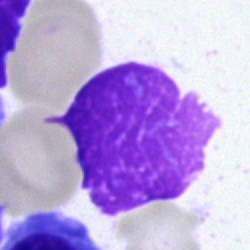
Morphology consistent with an artifact.